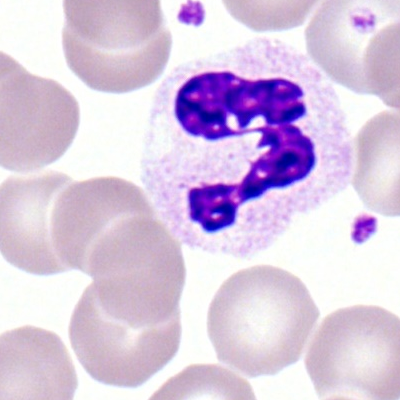
Morphology consistent with a neutrophil (segmented).